MGG-stained. Bone marrow smear
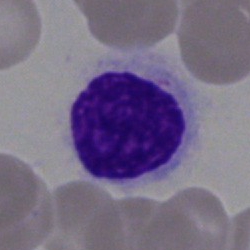

Morphology → lymphocyte.